Brightfield, 40× oil-immersion objective · bone marrow aspirate smear: 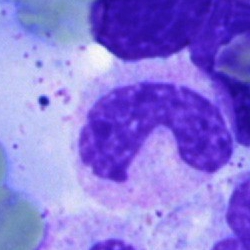
Cell: band neutrophil.